Bone marrow aspirate smear — 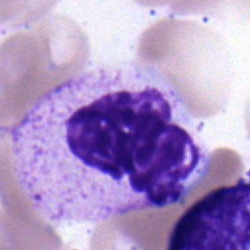

The cell shown is a polymorphonuclear neutrophil.